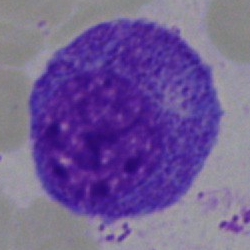A progranulocyte on a bone marrow smear.